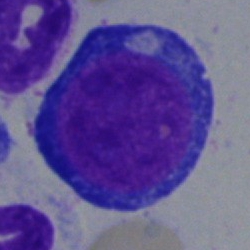 Q: Identify the cell.
A: An erythroblast.